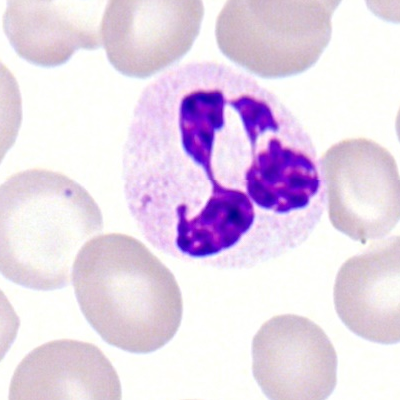

Polymorphonuclear neutrophil.